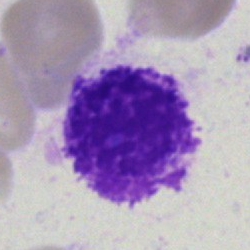Artifact.